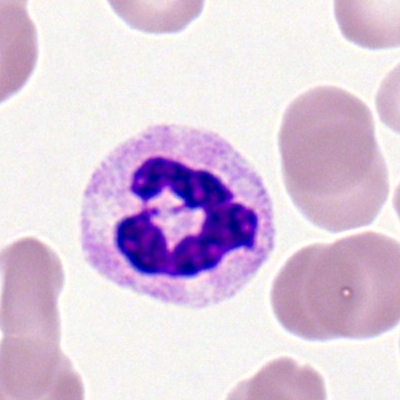

Q: What is shown here?
A: It is a polymorphonuclear neutrophil.